Peripheral blood smear
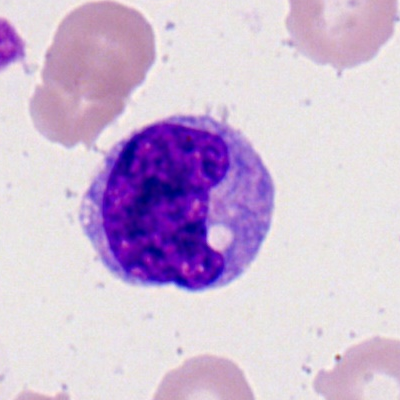
Cell type — monocyte.